Single-cell crop; bone marrow smear.
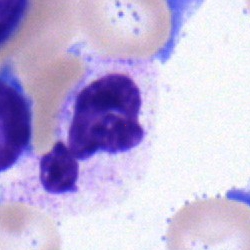Neutrophil (segmented).